Cell of interest centered in the field. Bone marrow aspirate smear:
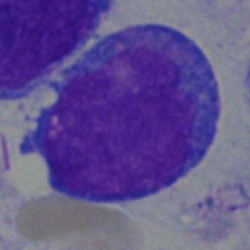

Morphology consistent with a blast cell.